Bone marrow aspirate smear. Brightfield, 40× oil-immersion objective
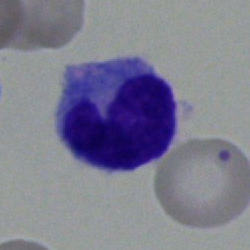 Impression — monocyte.